Image size 250×250; bone marrow smear.
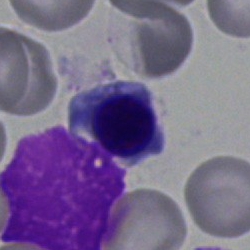
Q: What is the morphological classification of this cell?
A: Nucleated red cell.